Bone marrow aspirate smear — 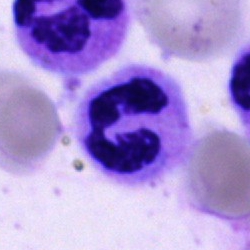
Q: Which cell type is shown here?
A: It is a neutrophil (segmented).